Bone marrow smear.
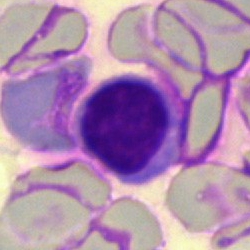

This is a lymphocyte.